Cell of interest centered in the field. Image size 250×250. Bone marrow aspirate smear
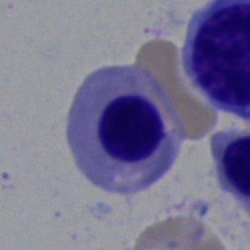 Morphology consistent with a nucleated red cell.